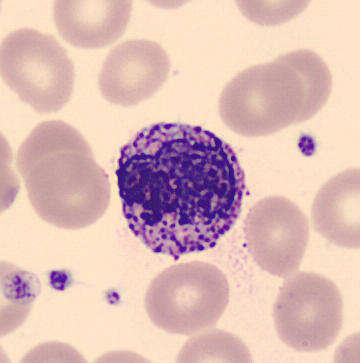
Peripheral blood smear; imaged on a CellaVision DM96 analyser; cropped around one cell.
Morphological class — basophilic granulocyte.